Bone marrow smear:
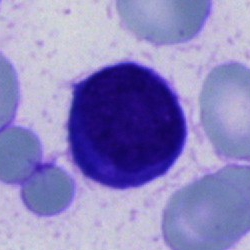

Morphology consistent with an unidentifiable cell.